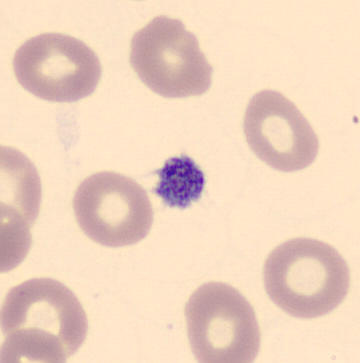
Acquisition: Peripheral blood smear.
The classification is platelet.